Bone marrow smear:
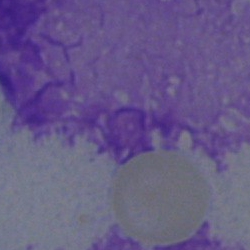

Morphological class: artifact.